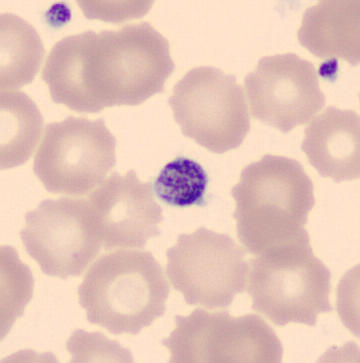

Impression — platelet.

Peripheral blood smear.